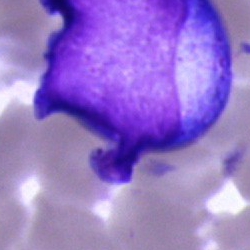 The cell type is blast cell.